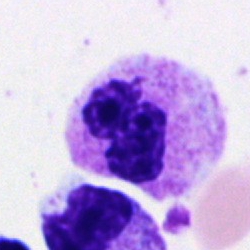
Q: What is shown here?
A: It is a segmented neutrophil.